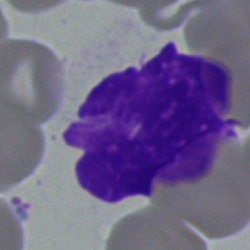 Morphological class = artefact.